Brightfield, 100× oil-immersion objective · peripheral blood smear: 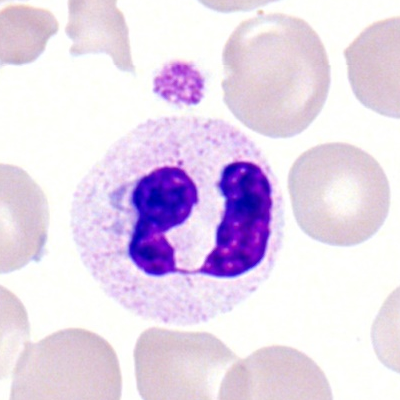 Q: What is shown here?
A: A neutrophil (segmented).